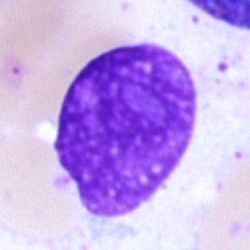
Specimen: bone marrow smear.
Cell type: artifact.